Bone marrow aspirate smear: 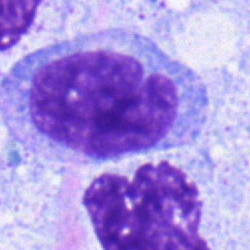 This is a monocyte.